Peripheral blood smear. M8 digital microscope (Precipoint), 100× oil immersion — 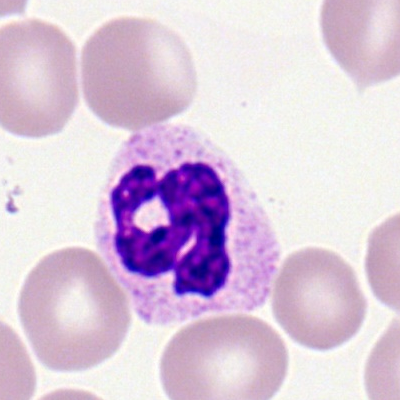
The cell shown is a segmented neutrophil.